Bone marrow aspirate smear — 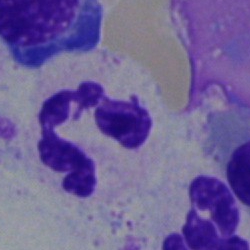 Polymorphonuclear neutrophil.